Cell of interest centered in the field · bone marrow aspirate smear · May-Grünwald-Giemsa/Pappenheim stain:
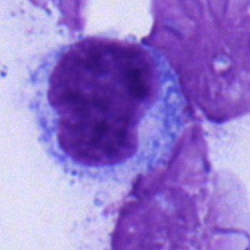
Q: What is shown here?
A: Lymphocyte.